Bone marrow smear — 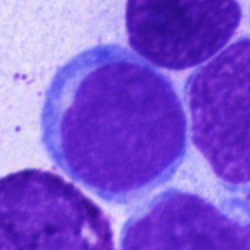

Impression — blast.